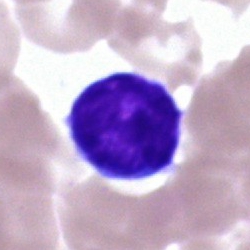

Single-cell crop from a bone marrow smear: lymphocyte.